Bone marrow aspirate smear: 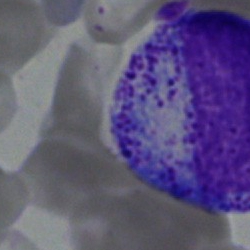
Q: What type of cell is this?
A: This is a myelocyte.